Peripheral blood film · image size 400×400: 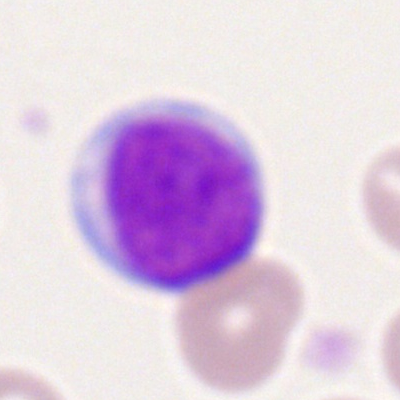
Cell: lymphocyte.